Peripheral blood film:
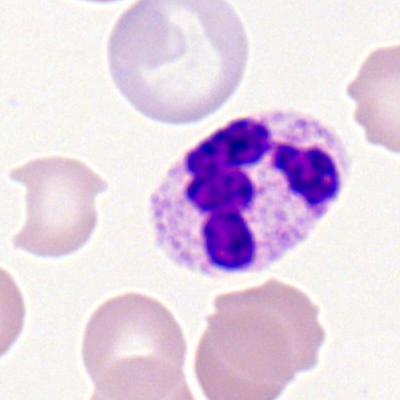Q: What is the morphological classification of this cell?
A: This is a polymorphonuclear neutrophil.